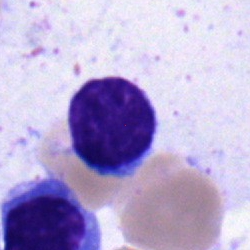Bone marrow smear showing a lymphocyte.